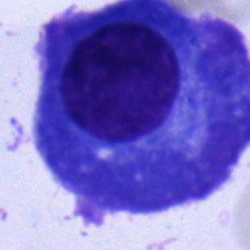

Impression → plasma cell.